Bone marrow smear.
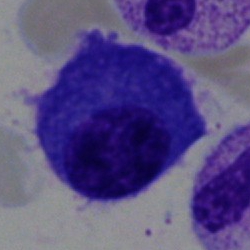Morphology — plasma cell.